Bone marrow aspirate smear
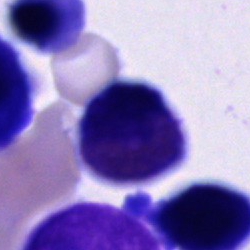

Classification = unidentifiable cell.